Cropped around one cell. Bone marrow smear
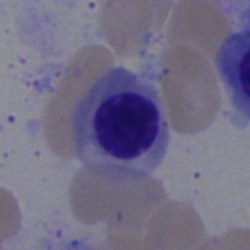

{"cell_type": "normoblast", "lineage": "erythroid"}